Peripheral blood smear. 360 by 363 pixels
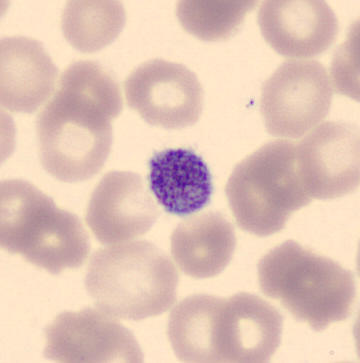 Specimen: peripheral blood film.
Classification: thrombocyte.